Brightfield microscopy, 40× oil immersion · bone marrow aspirate smear: 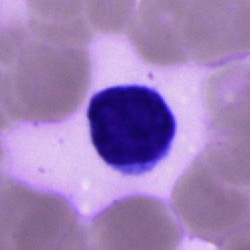Morphology consistent with a lymphocyte.